Bone marrow aspirate smear: 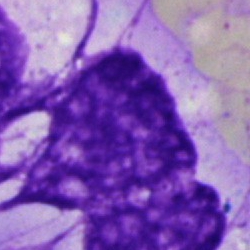The cell is artefact.